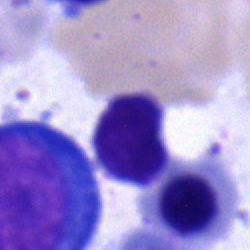
A lymphocyte.